Bone marrow smear — 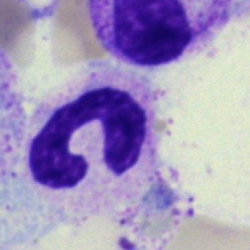Specimen: bone marrow aspirate smear.
Cell: band neutrophil.
Lineage: myeloid.